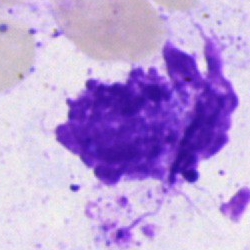
Single-cell crop from a bone marrow smear: artifact.